Bone marrow smear. Cropped around one cell
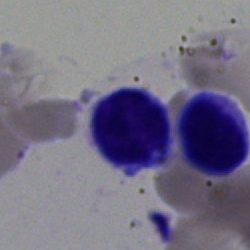

Cell type — lymphocyte.